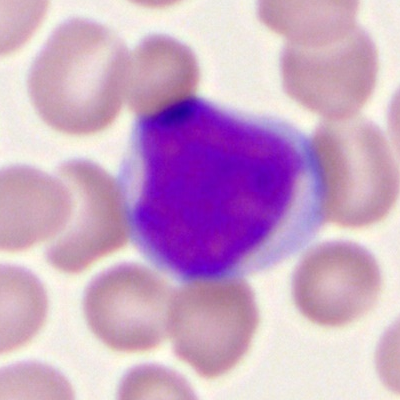 Morphology — myeloblast.